Bone marrow smear: 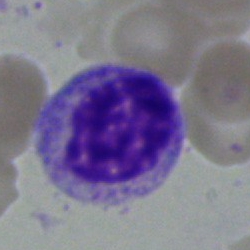 Classification: myelocyte.